Bone marrow aspirate smear
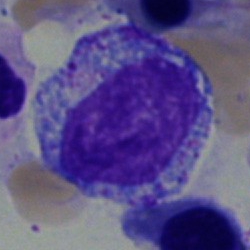Myelocyte.